MGG-stained. Single-cell crop. Bone marrow aspirate smear
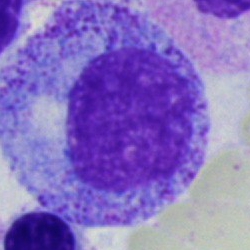Impression → progranulocyte.